Bone marrow aspirate smear; May-Grünwald-Giemsa stain; 250×250 px.
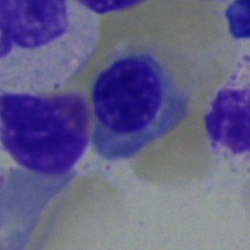Showing a nucleated red cell.